Field centered on one cell. 100× oil immersion. Peripheral blood film
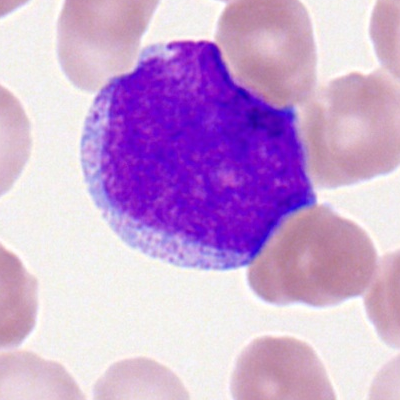 Myeloid blast.